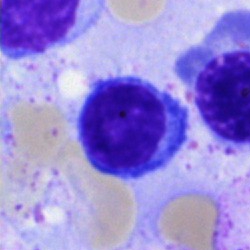
Cell = lymphocyte.